Bone marrow aspirate smear. Cell of interest centered in the field:
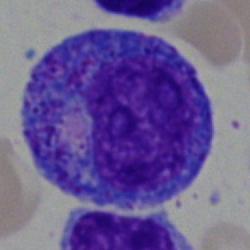 Q: What is shown here?
A: This is a promyelocyte.